Cell of interest centered in the field. Bone marrow aspirate smear — 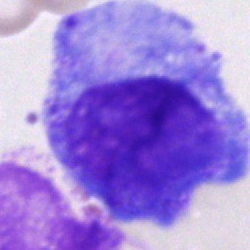
Cell at the center identified as a promyelocyte.